Image size 400×400. Peripheral blood film. Single-cell crop.
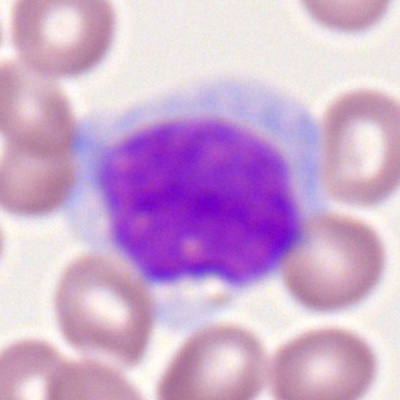
Showing a monocyte.